Bone marrow aspirate smear — 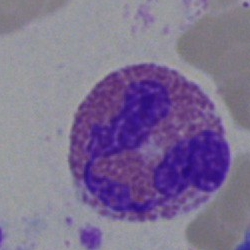 Morphological class = eosinophil.